Peripheral blood smear: 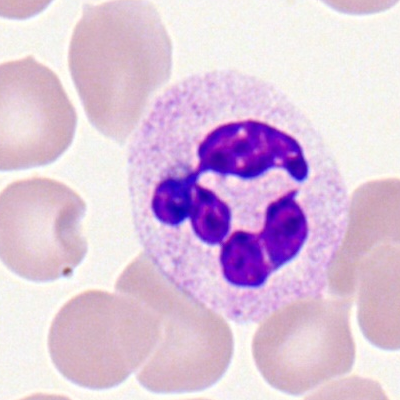Cell type — segmented neutrophil.